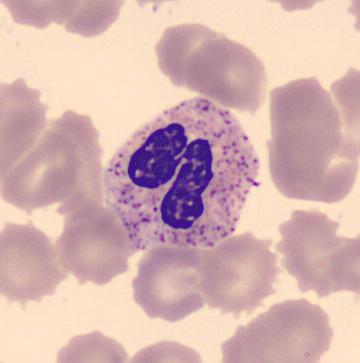 Acquisition: Peripheral blood smear · single-cell crop. This is a neutrophil (segmented).